40× objective, oil immersion. Bone marrow aspirate smear:
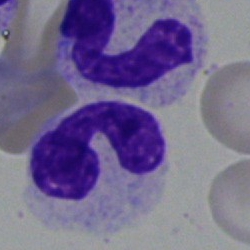 A polymorphonuclear neutrophil.